Bone marrow smear
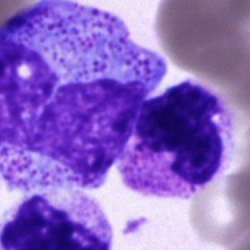 A promyelocyte.